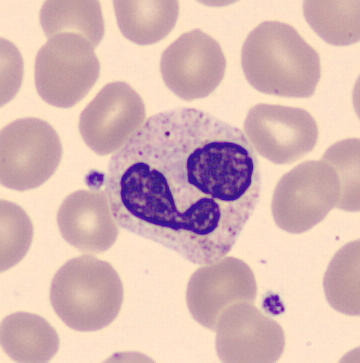
Image: Peripheral blood film.
Q: What cell is this?
A: It is a neutrophil (segmented).